Bone marrow smear: 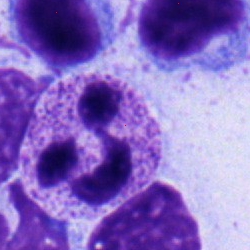

Q: What type of cell is this?
A: A segmented neutrophil.